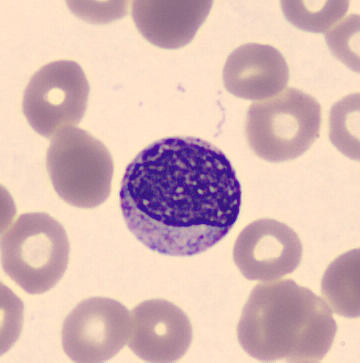
Specimen: peripheral blood smear.
Classification: myelocyte.